400×400 px. Peripheral blood film. M8 digital microscope (Precipoint), 100× oil immersion.
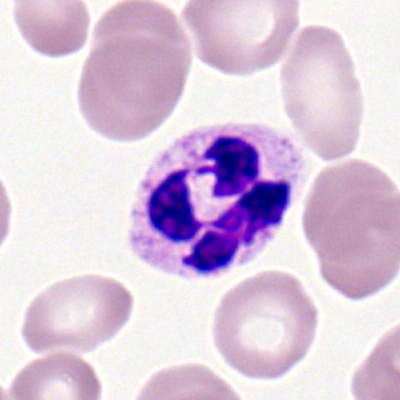

Cell type — segmented neutrophil.